40× oil immersion. Bone marrow aspirate smear. 250 by 250 pixels
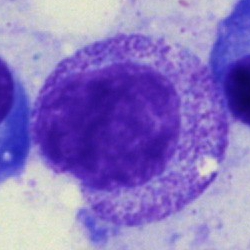
Cell type: myelocyte.